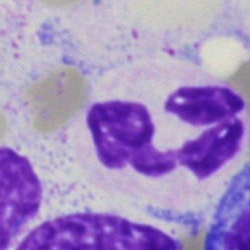

Impression → polymorphonuclear neutrophil.